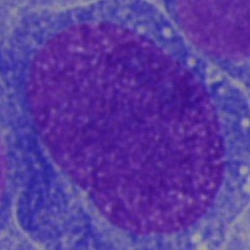
Blast.